Bone marrow smear · brightfield, 40× oil-immersion objective
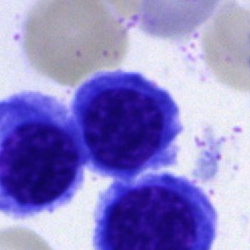

Morphological class: nucleated red blood cell.